MGG-stained · 250×250 px · bone marrow smear: 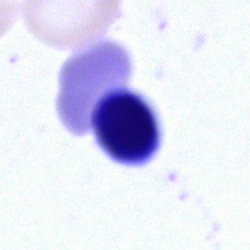 Impression → nucleated red blood cell.